Bone marrow aspirate smear · 250×250: 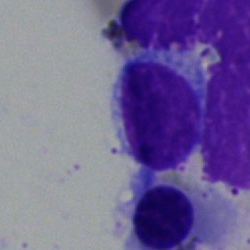
Specimen: bone marrow smear.
Morphological class: lymphocyte.
Lineage: lymphoid.